Bone marrow aspirate smear. May-Grünwald-Giemsa/Pappenheim stain
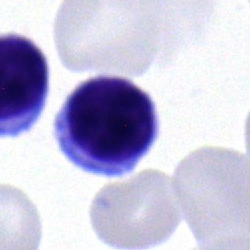 Classification: lymphocyte.